Cropped around one cell; 250×250 px; bone marrow aspirate smear — 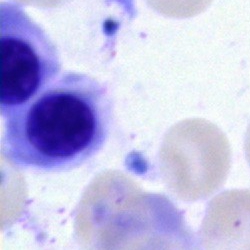This is an erythroblast.